Bone marrow smear
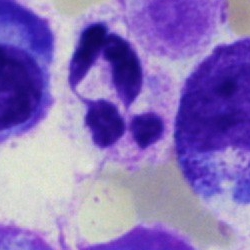

Specimen: bone marrow aspirate smear.
Classification: polymorphonuclear neutrophil.